Bone marrow smear; 250×250 px.
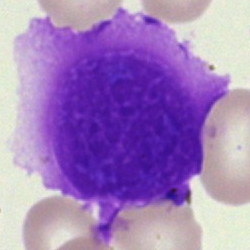
Artifact.